Bone marrow smear
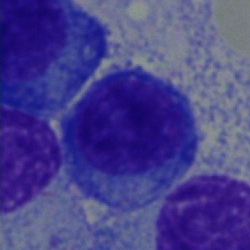
The morphological class is plasmacyte.